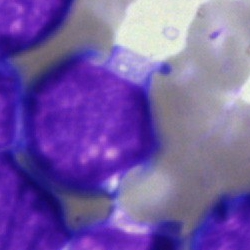 Q: What is the morphological classification of this cell?
A: This is a blast.